Bone marrow smear — 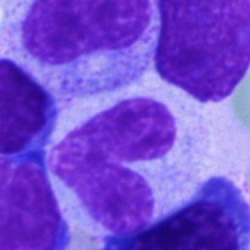 Impression — band neutrophil.